Single-cell crop · bone marrow aspirate smear:
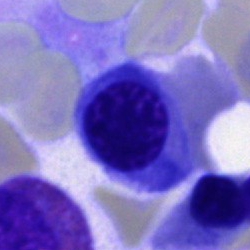Showing a nucleated red cell.